May-Grünwald-Giemsa stain. Bone marrow aspirate smear. Field centered on one cell.
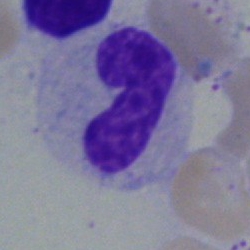 Morphology consistent with a band neutrophil.